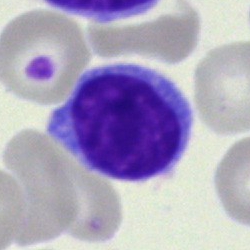Single-cell crop from a bone marrow smear: lymphocyte.